Peripheral blood film
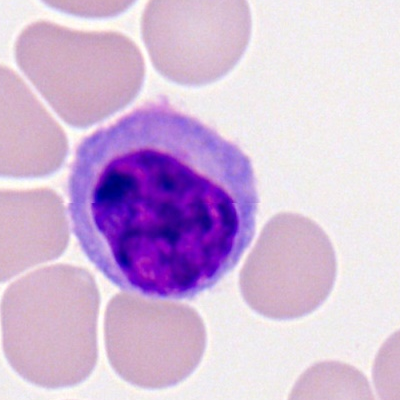Specimen: peripheral blood smear.
Cell: typical lymphocyte.